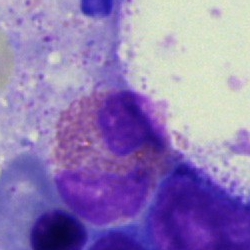 Q: What type of cell is this?
A: Eosinophil.